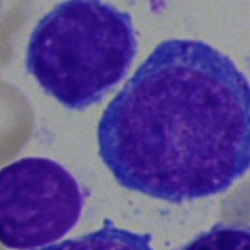The morphological class is proerythroblast.